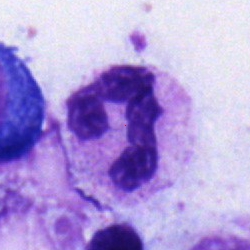Bone marrow smear showing a polymorphonuclear neutrophil.